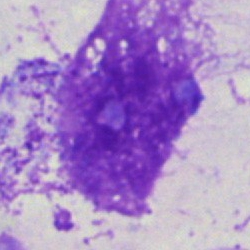 Specimen: bone marrow aspirate smear.
Cell: artefact.